Bone marrow aspirate smear.
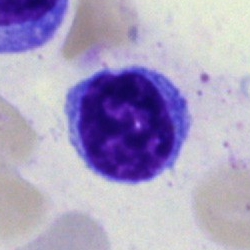 Specimen: bone marrow smear.
Classification: lymphocyte.
Lineage: lymphoid.